Field centered on one cell. Bone marrow aspirate smear.
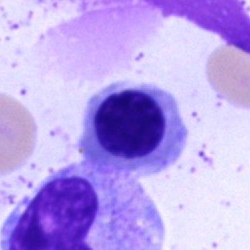
{"cell_type": "erythroblast"}